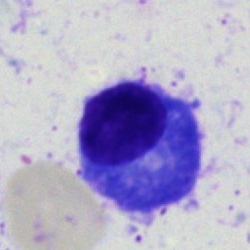 Impression — plasma cell.